Bone marrow aspirate smear
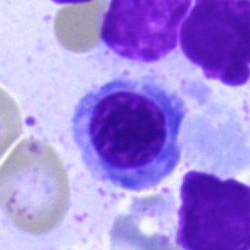 Specimen: bone marrow aspirate smear.
Morphological class: nucleated red blood cell.